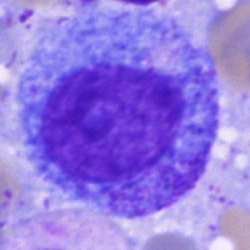 Q: What type of cell is this?
A: A progranulocyte.